Bone marrow smear.
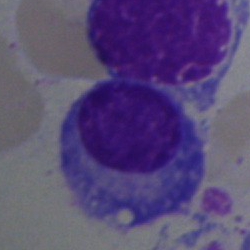
Morphology consistent with a plasma cell.